Image size 250×250. Brightfield, 40× oil-immersion objective. Bone marrow aspirate smear — 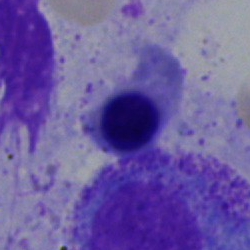 Classification = nucleated red cell.